Bone marrow aspirate smear:
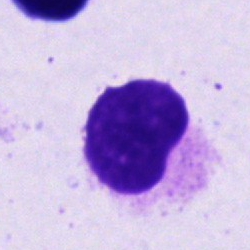Cell — unidentifiable cell.